Bone marrow aspirate smear
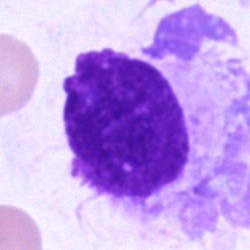
Artifact.